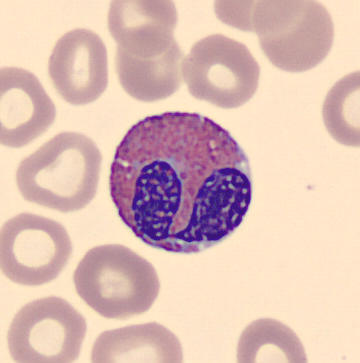

Image: Peripheral blood smear.
Eosinophil.